Bone marrow smear — 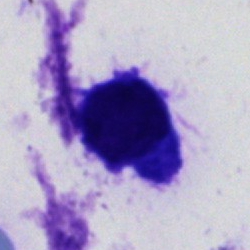Q: What is shown here?
A: An artifact.